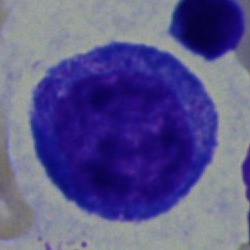Morphology consistent with a promyelocyte.